250×250. Bone marrow smear — 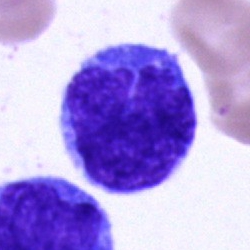 {"cell_type": "monocyte", "lineage": "myeloid"}